Bone marrow smear.
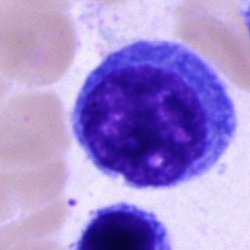

Q: What type of cell is this?
A: It is a blast.